Bone marrow aspirate smear: 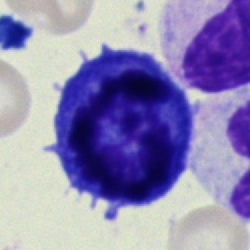
Specimen: bone marrow smear.
Cell: artifact.